Peripheral blood smear: 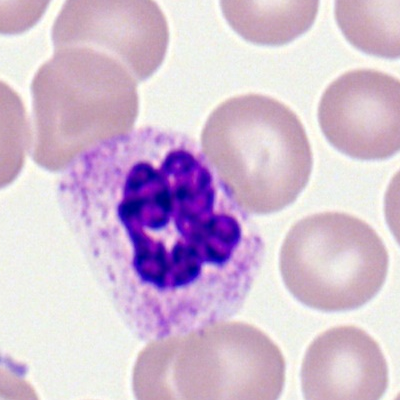
A neutrophil (segmented).